Bone marrow aspirate smear. 250×250 px:
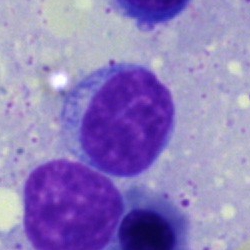 Cell = lymphocyte.